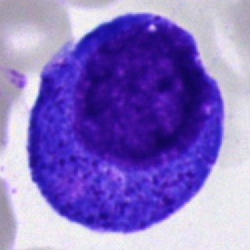

Morphology → progranulocyte.